Bone marrow smear
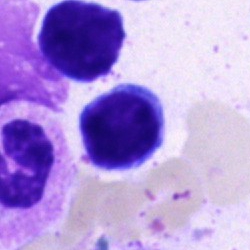
Morphology consistent with a lymphocyte.